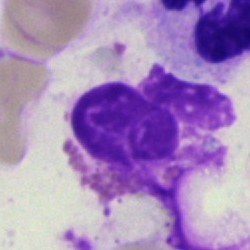
Q: What is shown here?
A: An artifact.